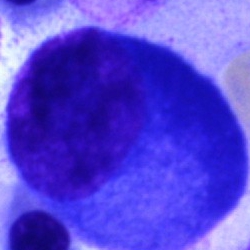
Classification — plasmacyte.